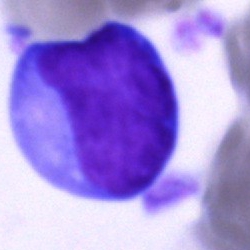The morphological class is blast.